Bone marrow smear:
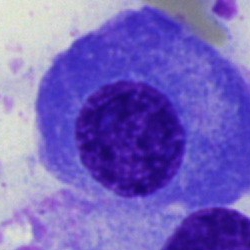Morphology — plasma cell.